Bone marrow smear: 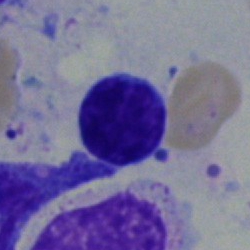
Cell at the center identified as a lymphocyte.